Bone marrow smear: 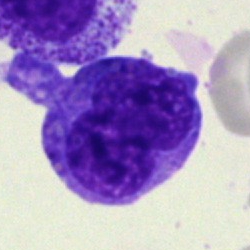 Cell = monocyte.